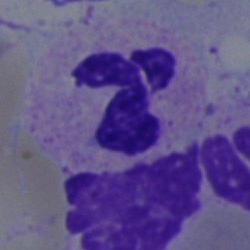 Specimen: bone marrow smear.
Cell type: segmented neutrophil.
Lineage: myeloid.